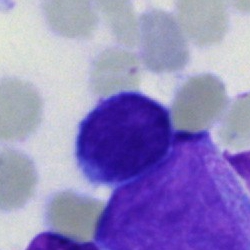Cell at the center identified as a lymphocyte.